May-Grünwald-Giemsa stain; bone marrow aspirate smear.
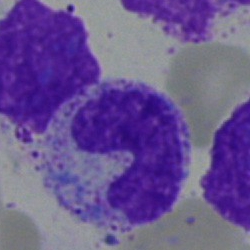 The cell type is band neutrophil.